Bone marrow aspirate smear:
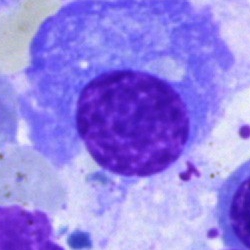
Impression — plasma cell.